Bone marrow smear:
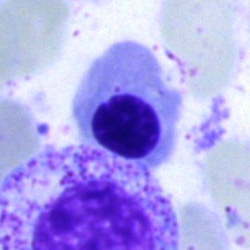 Morphological class — normoblast.